Bone marrow smear — 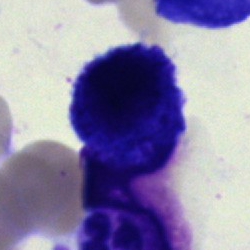
Morphology consistent with a plasmacyte.